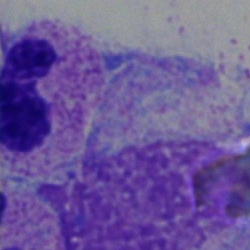Q: What is shown here?
A: An artifact.